Field centered on one cell · bone marrow smear · 40× objective, oil immersion
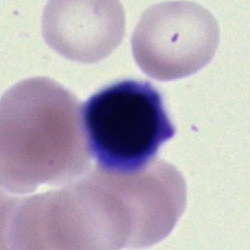
Normoblast.